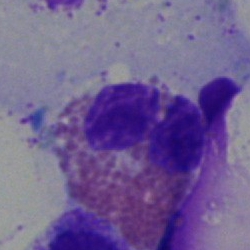 The cell is eosinophilic granulocyte.